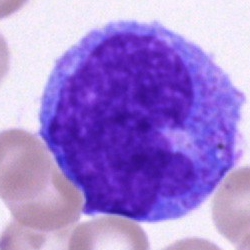

Q: Which cell type is shown here?
A: This is a monocyte.